Cell of interest centered in the field. Bone marrow aspirate smear:
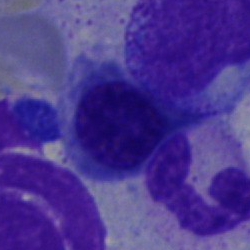 Morphological class — nucleated red blood cell.